40× objective, oil immersion · single-cell crop · bone marrow aspirate smear: 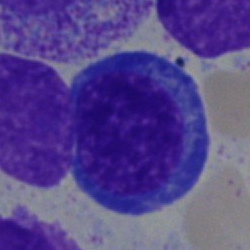
{"cell_type": "nucleated red blood cell"}